Image size 250×250; bone marrow smear; brightfield microscopy, 40× oil immersion: 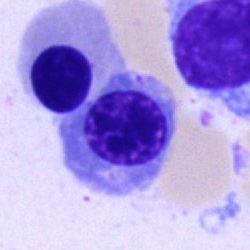Showing a nucleated red cell.